Bone marrow aspirate smear
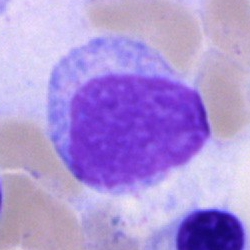
Blast.